Bone marrow aspirate smear · MGG-stained — 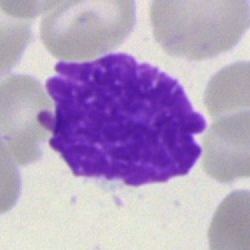 {"cell_type": "Gumprecht shadow"}